Bone marrow smear. Image size 250×250.
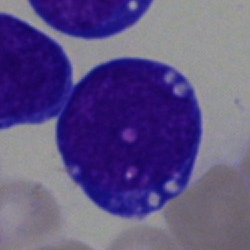
Cell type = blast.